Bone marrow aspirate smear. Brightfield microscopy, 40× oil immersion: 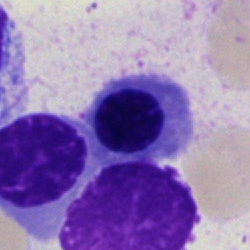
Showing a nucleated red cell.